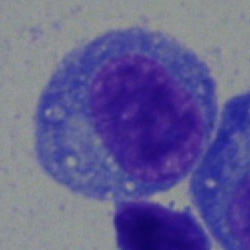

Morphology → plasma cell.